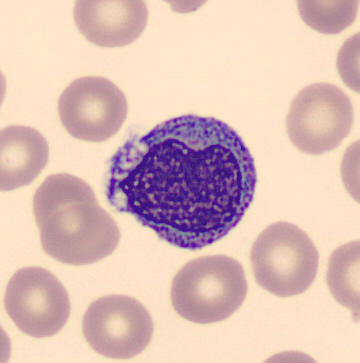Impression — monocyte.
Image: Peripheral blood smear.